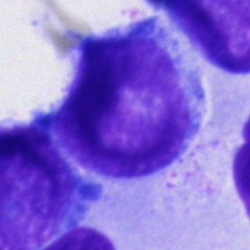 Morphology — blast cell.